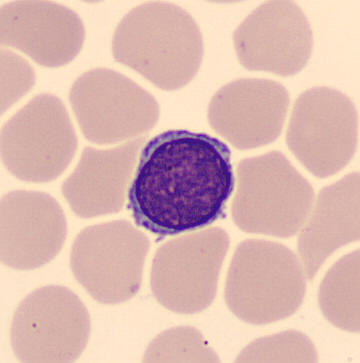Acquisition: Peripheral blood film · field centered on one cell. Identified as a lymphocyte.